Image size 400×400; peripheral blood smear: 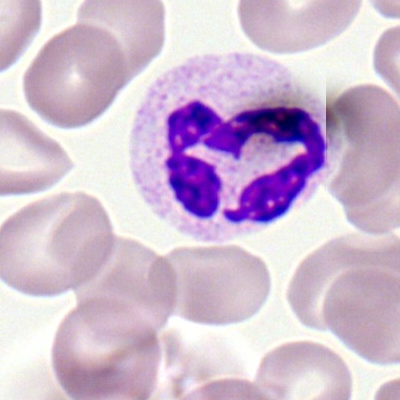
Specimen: peripheral blood film.
Classification: neutrophil (segmented).
Lineage: myeloid.